Bone marrow smear.
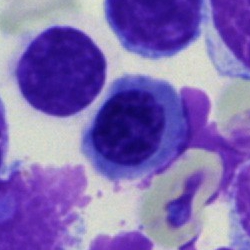A normoblast.